Bone marrow smear:
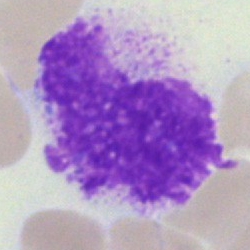Specimen: bone marrow aspirate smear.
Classification: artefact.